250 by 250 pixels. MGG-stained. Bone marrow smear: 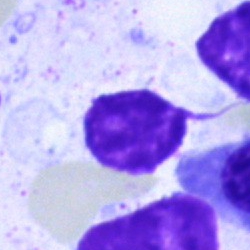 Morphological class: artifact.